Bone marrow smear; 250 by 250 pixels: 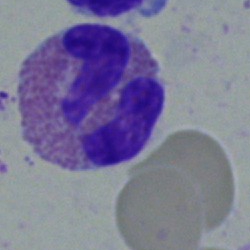

Morphology consistent with a basophil.